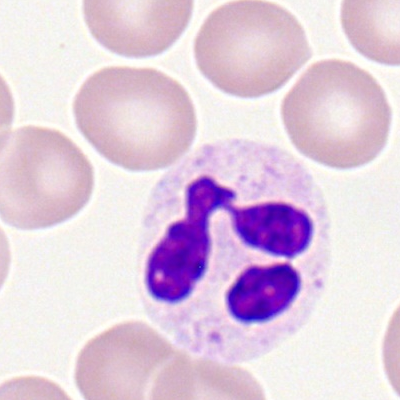 Peripheral blood smear showing a neutrophil (segmented).